Bone marrow smear.
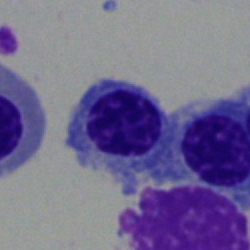
Morphology → erythroblast.